Peripheral blood film.
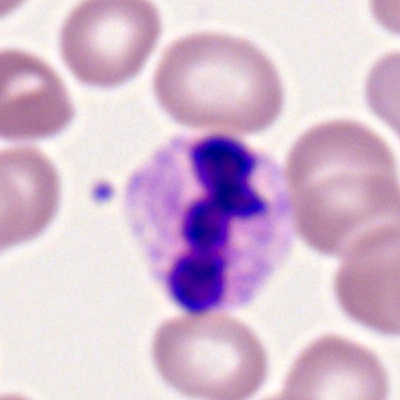Cell — segmented neutrophil.